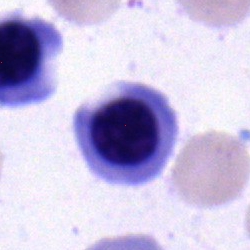
Bone marrow aspirate smear, cell at the center — nucleated red blood cell.